MGG-stained · bone marrow smear
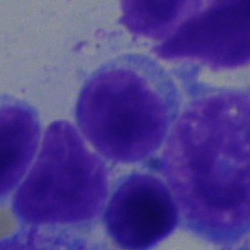

Cell: lymphocyte.